Bone marrow smear. Pappenheim-stained: 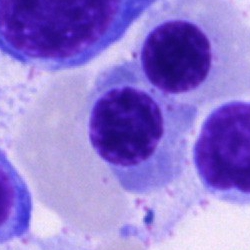
This is a normoblast.